Bone marrow aspirate smear
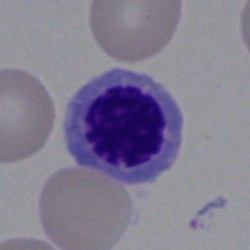
Erythroblast.